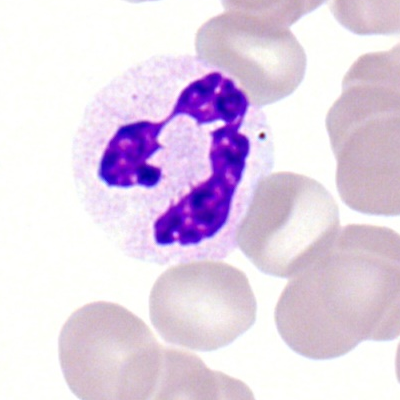 Peripheral blood film, cell at the center — segmented neutrophil.